Single-cell crop; bone marrow aspirate smear.
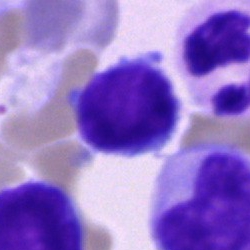Cell: lymphocyte.